Single-cell crop · bone marrow smear — 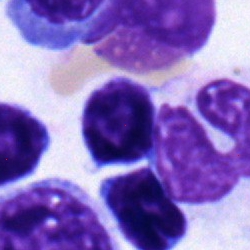

Specimen: bone marrow smear.
Cell: lymphocyte.